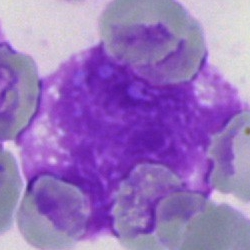
Showing an artefact.